Bone marrow aspirate smear.
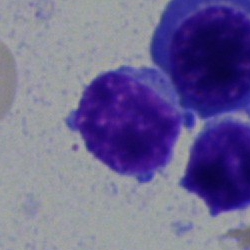Cell: lymphocyte.